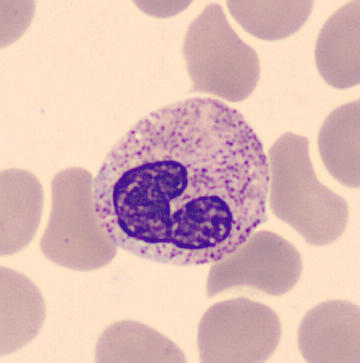Preparation: CellaVision DM96. Peripheral blood film.
The cell type is band-form neutrophil.